Bone marrow aspirate smear; image size 250×250 — 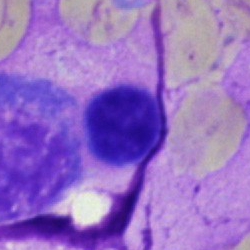 Cell at the center identified as a lymphocyte.